Peripheral blood film
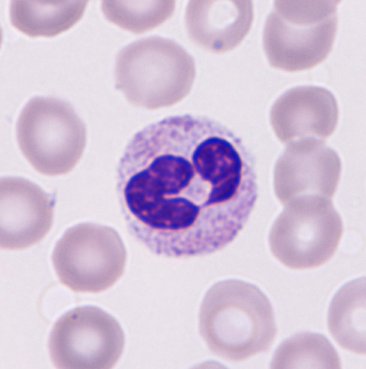 Specimen: peripheral blood smear.
Cell: neutrophil granulocyte.
Lineage: myeloid.